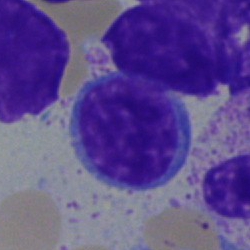

Morphological class — lymphocyte.